40× oil immersion · bone marrow aspirate smear · field centered on one cell: 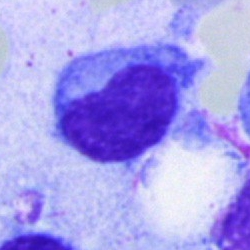
A hairy cell.